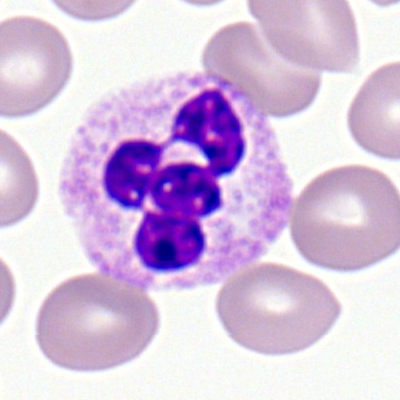
Morphology — polymorphonuclear neutrophil.